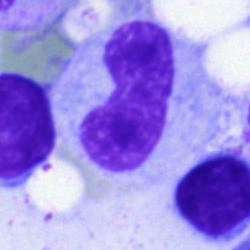

Q: What type of cell is this?
A: Band-form neutrophil.